Bone marrow aspirate smear
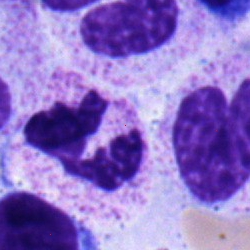

Q: What type of cell is this?
A: This is a polymorphonuclear neutrophil.